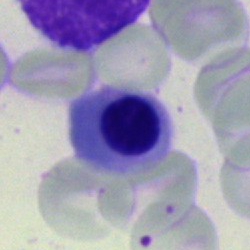
Cell at the center identified as a normoblast.